Field centered on one cell. Bone marrow smear.
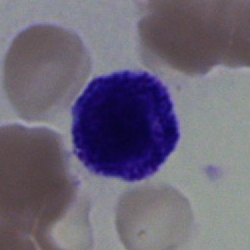 The cell shown is a myelocyte.